Peripheral blood film: 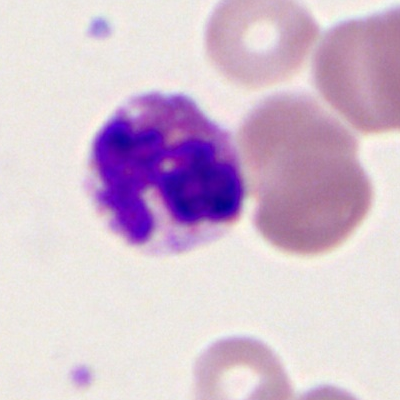 The cell shown is an eosinophil.